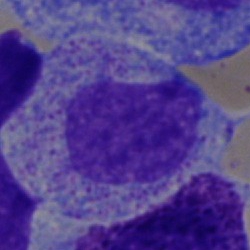
Specimen: bone marrow aspirate smear.
Morphological class: myelocyte.
Lineage: myeloid.